Bone marrow smear:
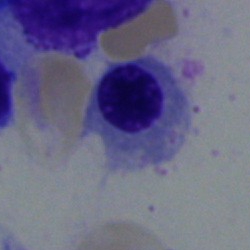A normoblast.